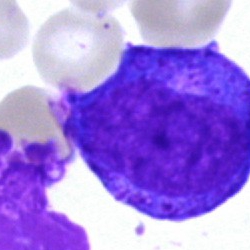

Specimen: bone marrow smear.
Cell type: promyelocyte.